Bone marrow aspirate smear.
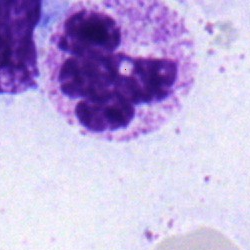 Morphology → polymorphonuclear neutrophil.